Bone marrow aspirate smear:
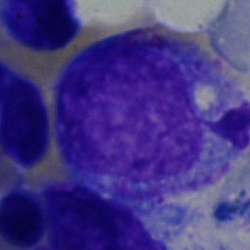
Cell type: progranulocyte.